250×250 px · bone marrow smear · field centered on one cell.
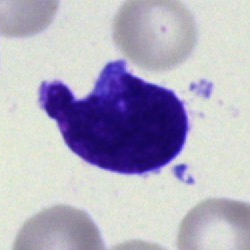
Q: What is shown here?
A: Blast.